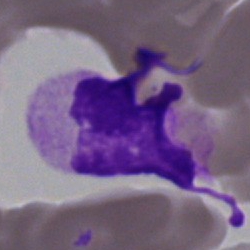

The cell is artifact.